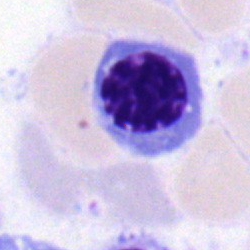

Impression — normoblast.